Bone marrow aspirate smear · 40× objective, oil immersion.
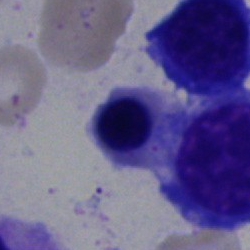

This is a nucleated red blood cell.